Bone marrow aspirate smear.
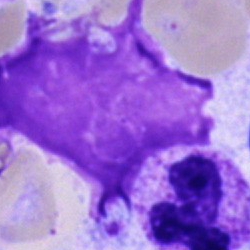 Morphological class — artefact.